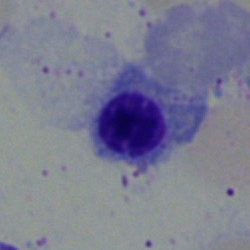
{"cell_type": "normoblast", "lineage": "erythroid"}